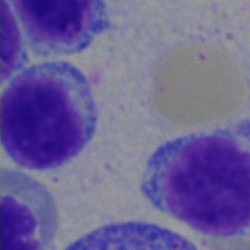Specimen: bone marrow smear.
Cell: lymphocyte.